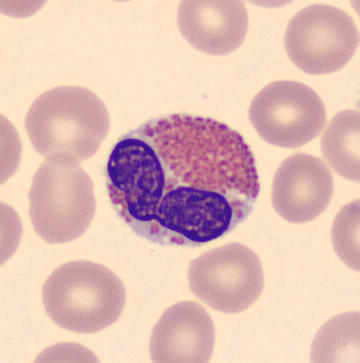Image: MGG-stained. Peripheral blood smear.
Morphology consistent with an eosinophilic granulocyte.